250×250 px; bone marrow aspirate smear.
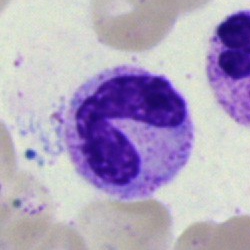 {"cell_type": "band neutrophil", "lineage": "myeloid"}